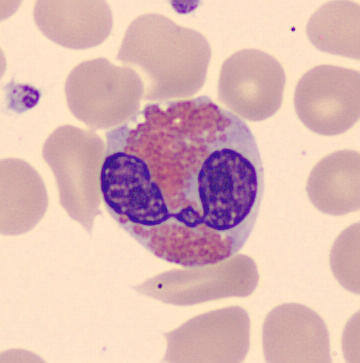 Specimen: peripheral blood smear.
Cell type: eosinophilic granulocyte.
Lineage: myeloid.